40× objective, oil immersion · May-Grünwald-Giemsa/Pappenheim stain · bone marrow aspirate smear — 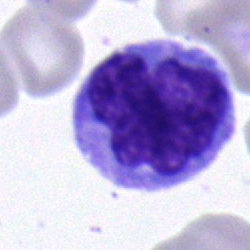Cell type — monocyte.